Bone marrow smear:
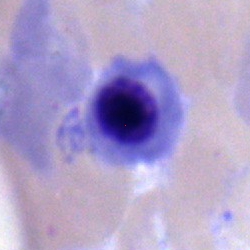
Cell type: nucleated red cell.